MGG-stained · bone marrow smear
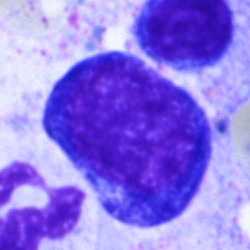
The cell shown is a pronormoblast.